Cropped around one cell. Bone marrow aspirate smear:
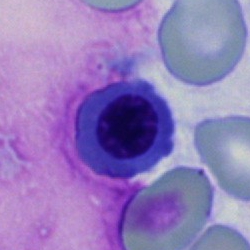 Classification = nucleated red blood cell.